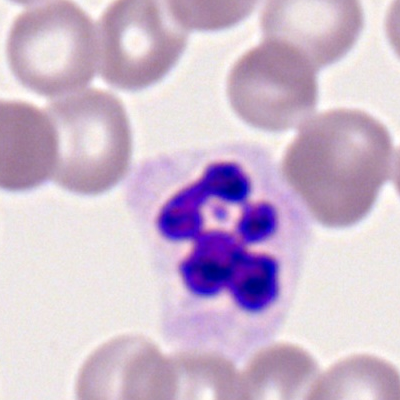
This is a segmented neutrophil.